Peripheral blood smear; image size 360×363: 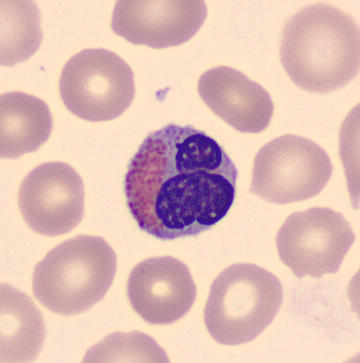 Cell type: eosinophilic granulocyte.